40× oil immersion. Bone marrow aspirate smear:
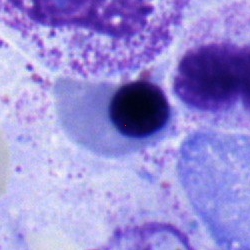

The morphological class is nucleated red cell.